Bone marrow aspirate smear. 250 by 250 pixels — 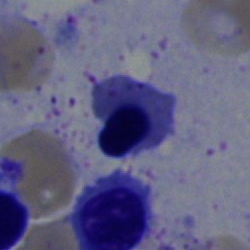
Specimen: bone marrow smear.
Morphological class: erythroblast.
Lineage: erythroid.